Bone marrow smear.
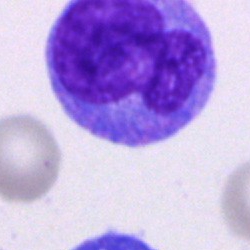 This is a monocyte.